Bone marrow smear: 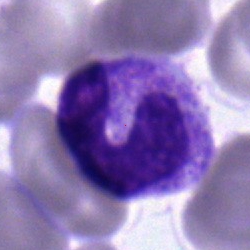 {"cell_type": "band-form neutrophil", "lineage": "myeloid"}